Cell of interest centered in the field · bone marrow smear
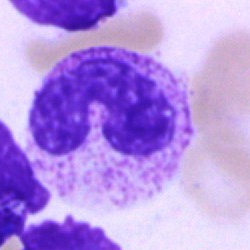
This is a band-form neutrophil.